Bone marrow aspirate smear
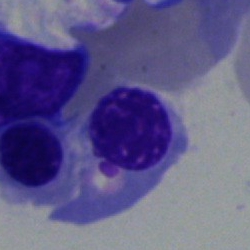
The morphological class is erythroblast.